Bone marrow smear.
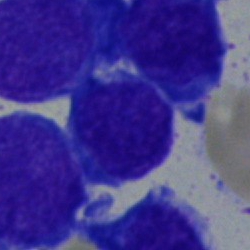 Specimen: bone marrow smear.
Cell type: blast.